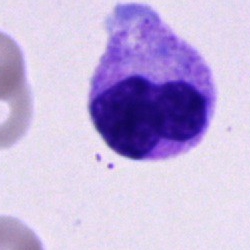

Q: What type of cell is this?
A: A metamyelocyte.